250×250 px; bone marrow aspirate smear; May-Grünwald-Giemsa stain.
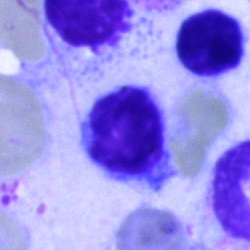Morphology — lymphocyte.